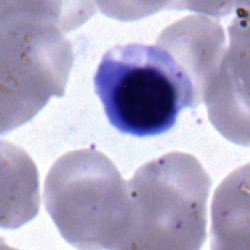

{"cell_type": "normoblast", "lineage": "erythroid"}